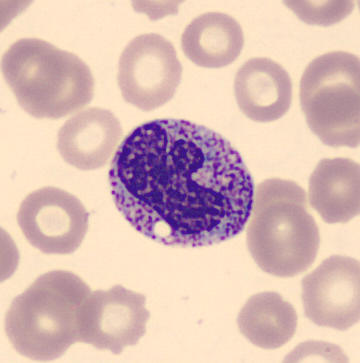
Q: What cell is this?
A: This is a metamyelocyte. Peripheral blood smear.